Bone marrow aspirate smear
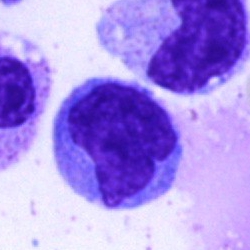
Q: What is shown here?
A: It is a monocyte.